Bone marrow aspirate smear.
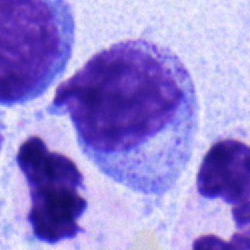Cell type — myelocyte.